Bone marrow aspirate smear; field centered on one cell.
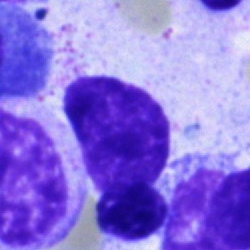Morphological class = artefact.